Bone marrow smear
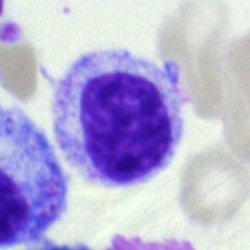Showing a myelocyte.